Peripheral blood smear: 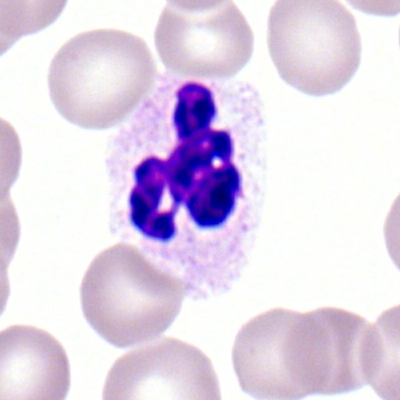

This is a neutrophil (segmented).